Bone marrow aspirate smear.
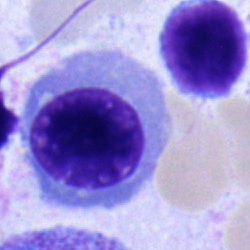

Nucleated red blood cell.